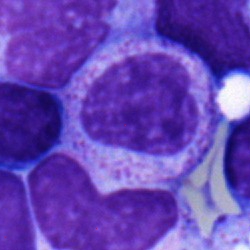Bone marrow aspirate smear, cell at the center — myelocyte.